Bone marrow aspirate smear
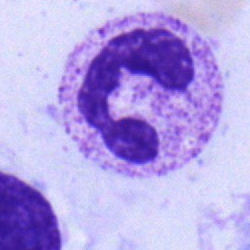

Specimen: bone marrow smear.
Morphological class: segmented neutrophil.
Lineage: myeloid.